Bone marrow smear: 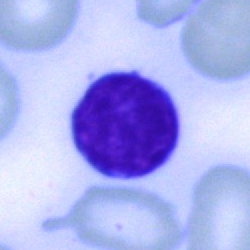

Q: What is the morphological classification of this cell?
A: Lymphocyte.